Bone marrow aspirate smear; image size 250×250: 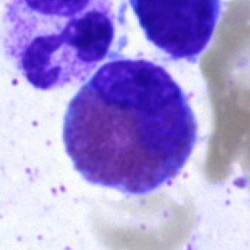
Morphology consistent with an eosinophil.